Bone marrow smear — 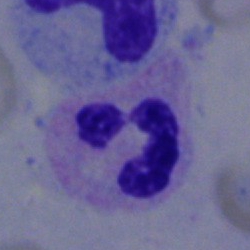 Cell at the center identified as a neutrophil (segmented).